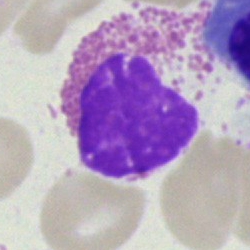
Q: What is the morphological classification of this cell?
A: An eosinophil.